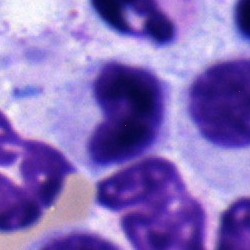

Specimen: bone marrow aspirate smear.
Morphological class: band-form neutrophil.